250×250 px; Pappenheim-stained; bone marrow smear.
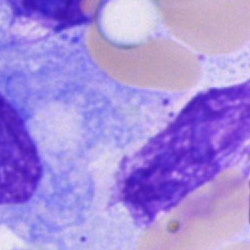An artifact.